Brightfield, 40× oil-immersion objective; bone marrow aspirate smear.
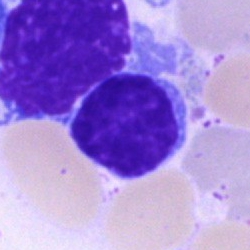
Classification = lymphocyte.